Peripheral blood smear: 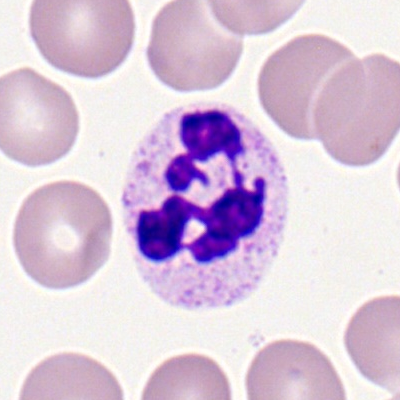 Specimen: peripheral blood smear.
Classification: segmented neutrophil.